Bone marrow aspirate smear · 40× oil immersion:
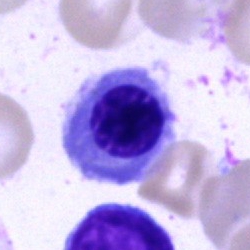

The cell type is nucleated red cell.